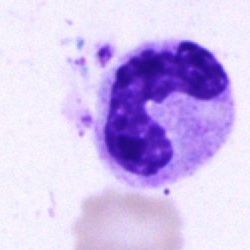Specimen: bone marrow aspirate smear.
Classification: stab cell.
Lineage: myeloid.